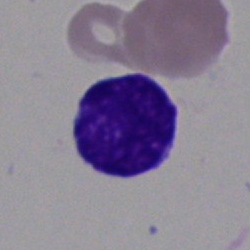

Morphology → blast.